40× oil immersion · bone marrow smear · image size 250×250:
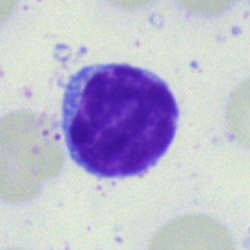 Q: What cell is this?
A: Lymphocyte.